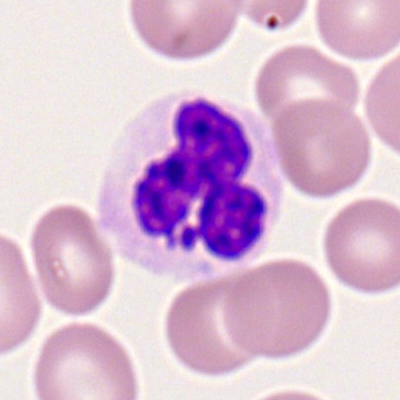

Showing a polymorphonuclear neutrophil.